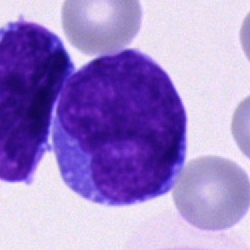Impression — blast cell.